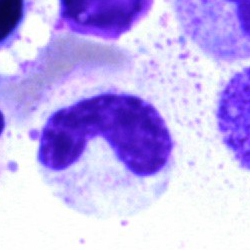Q: Identify the cell.
A: A stab cell.